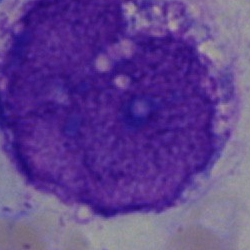
Morphology → artifact.